Bone marrow smear: 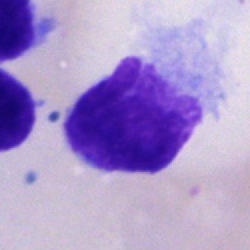Classification — artefact.